Bone marrow aspirate smear
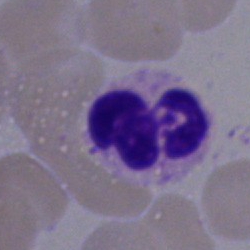Morphology consistent with a neutrophil (segmented).